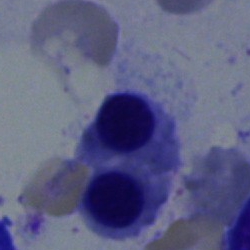 Q: What is the morphological classification of this cell?
A: It is a nucleated red blood cell.